May-Grünwald-Giemsa/Pappenheim stain · 40× objective, oil immersion · bone marrow aspirate smear: 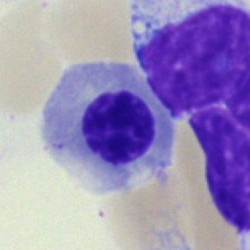Morphology → nucleated red blood cell.